Brightfield, 40× oil-immersion objective. Bone marrow smear.
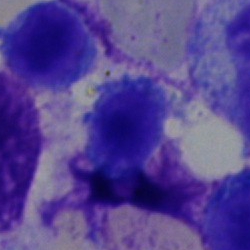
The cell shown is a lymphocyte.